Bone marrow smear.
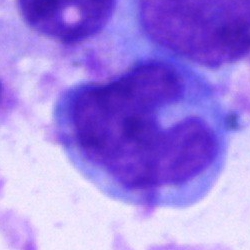
Q: Identify the cell.
A: This is a monocyte.